Brightfield microscopy, 40× oil immersion. May-Grünwald-Giemsa/Pappenheim stain. Bone marrow smear: 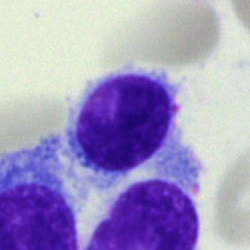
This is a hairy cell.